Bone marrow smear.
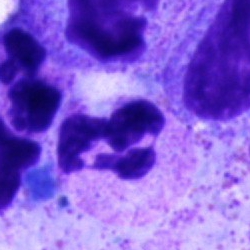

Specimen: bone marrow smear.
Cell: polymorphonuclear neutrophil.
Lineage: myeloid.